Bone marrow smear · brightfield microscopy, 40× oil immersion:
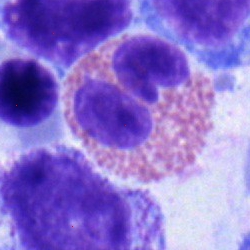
Specimen: bone marrow smear.
Cell type: eosinophil.
Lineage: myeloid.